Brightfield microscopy, 40× oil immersion; single-cell crop; bone marrow aspirate smear:
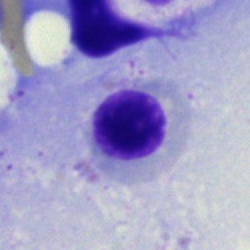
Specimen: bone marrow aspirate smear.
Cell: normoblast.
Lineage: erythroid.